Peripheral blood smear.
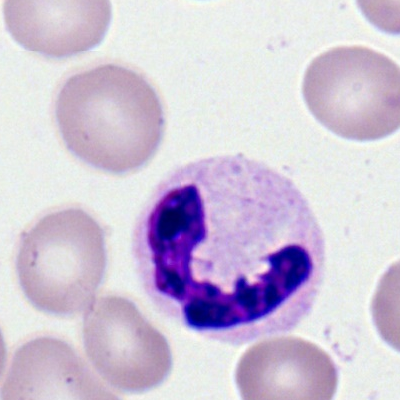 A polymorphonuclear neutrophil.